250×250. Bone marrow smear — 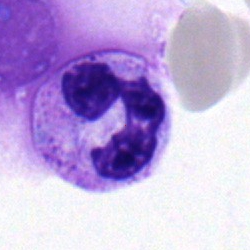
Cell — neutrophil (segmented).